250×250. Bone marrow smear — 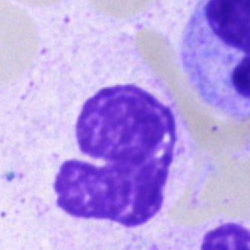 This is an artefact.